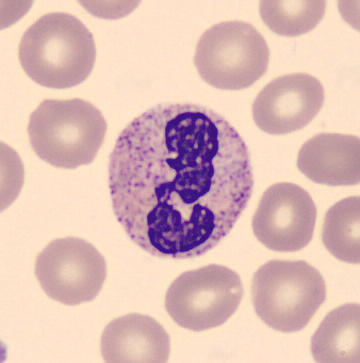

Specimen: peripheral blood film.
Classification: polymorphonuclear neutrophil.
Lineage: myeloid. Preparation: 360 by 363 pixels.